Bone marrow aspirate smear; brightfield, 40× oil-immersion objective: 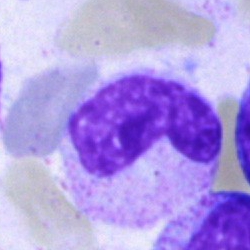Cell: stab cell.